Bone marrow aspirate smear — 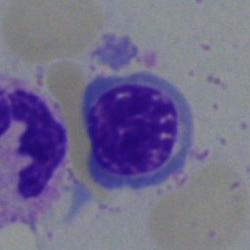 {"cell_type": "erythroblast", "lineage": "erythroid"}